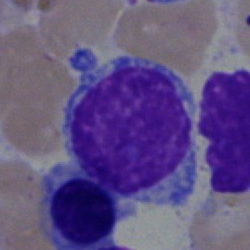Specimen: bone marrow smear.
Cell type: lymphocyte.
Lineage: lymphoid.